Bone marrow smear.
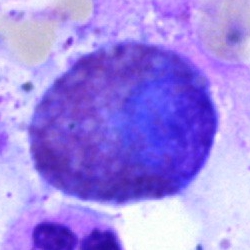

This is an eosinophil.